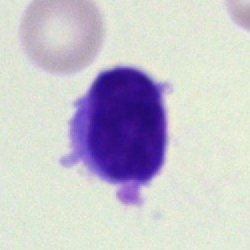
Specimen: bone marrow smear.
Classification: lymphocyte.